Bone marrow smear — 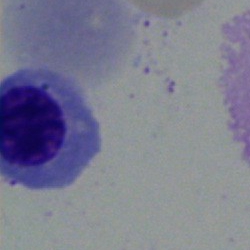
A nucleated red cell.